Brightfield, 40× oil-immersion objective; bone marrow smear — 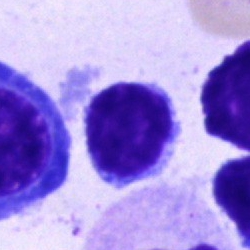

This is a lymphocyte.